May-Grünwald-Giemsa/Pappenheim stain. Bone marrow smear — 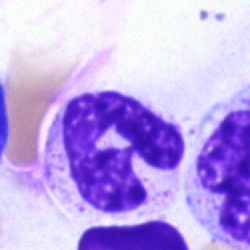 {"cell_type": "polymorphonuclear neutrophil"}